Image size 250×250 · single-cell crop · bone marrow smear — 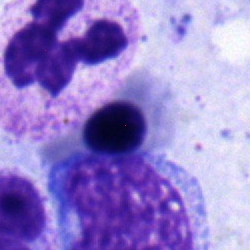 Impression → erythroblast.